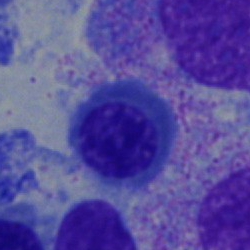

The classification is erythroblast.